Bone marrow aspirate smear
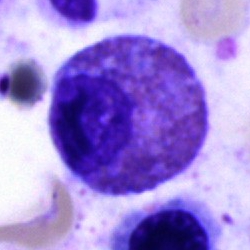Showing an eosinophil.